Brightfield, 100× oil-immersion objective · peripheral blood smear · Romanowsky-type stain — 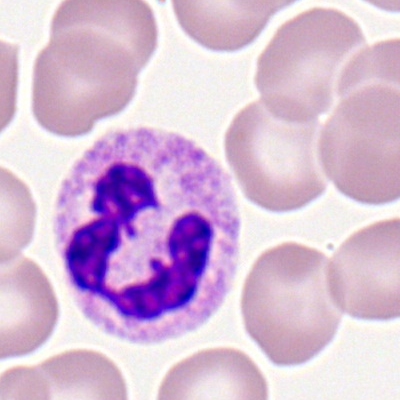Showing a neutrophil (segmented).